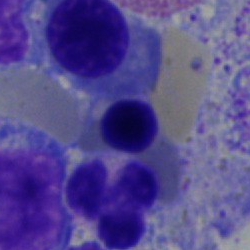 Q: Which cell type is shown here?
A: A nucleated red cell.